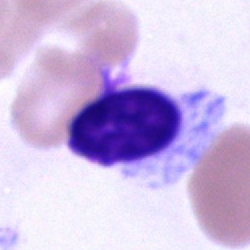 {"cell_type": "lymphocyte", "lineage": "lymphoid"}